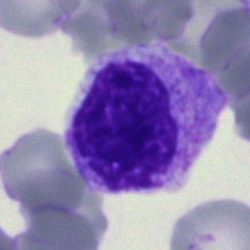 Q: What is the morphological classification of this cell?
A: It is a myelocyte.